Bone marrow smear — 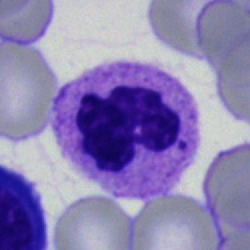 Morphology consistent with a polymorphonuclear neutrophil.